Peripheral blood smear · Romanowsky-stained:
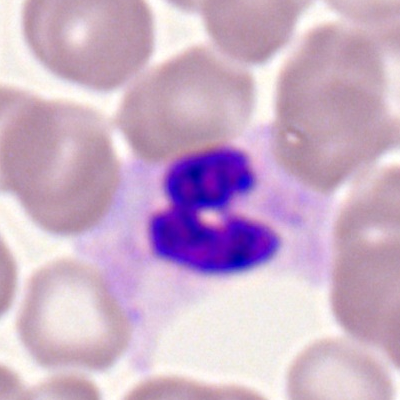Morphology → neutrophil (segmented).